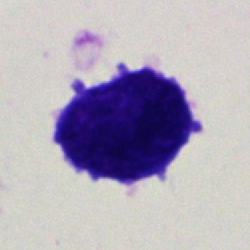
Cell — blast.